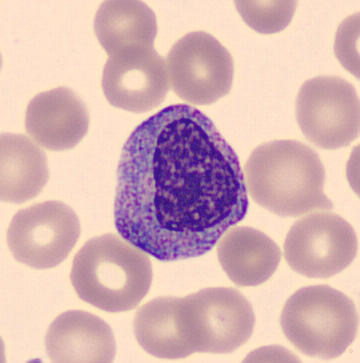Impression → myelocyte.